Single-cell crop · bone marrow aspirate smear · 40× oil immersion:
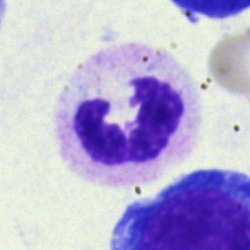Morphology → polymorphonuclear neutrophil.